Bone marrow smear. MGG-stained:
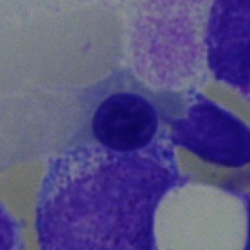
Impression — nucleated red cell.